250 by 250 pixels. Bone marrow smear
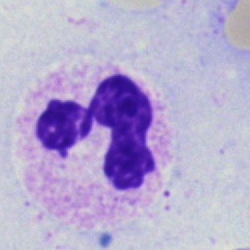
Specimen: bone marrow smear.
Morphological class: neutrophil (segmented).
Lineage: myeloid.